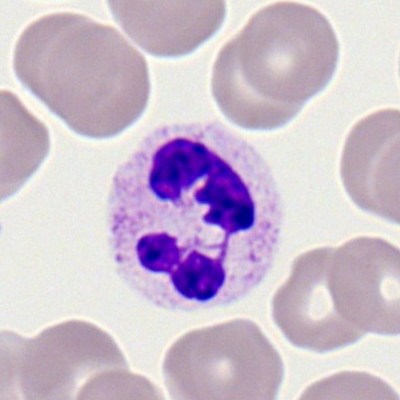 Specimen: peripheral blood film.
Classification: polymorphonuclear neutrophil.
Lineage: myeloid.